Bone marrow aspirate smear:
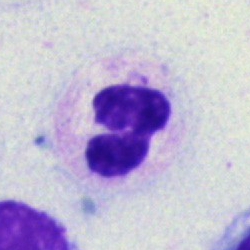 Cell at the center identified as a segmented neutrophil.